Bone marrow smear:
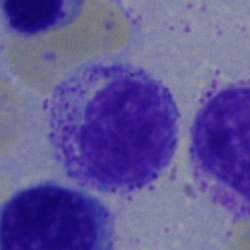Morphology consistent with a myelocyte.